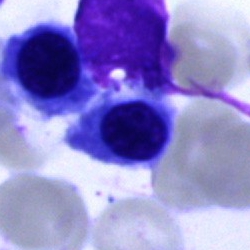

Morphology → nucleated red cell.